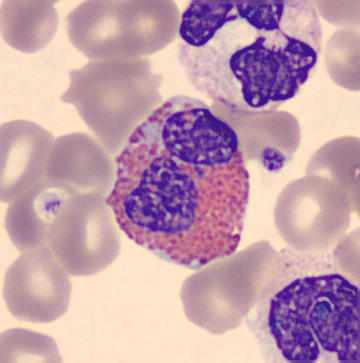 An eosinophilic granulocyte. Preparation: Peripheral blood film.